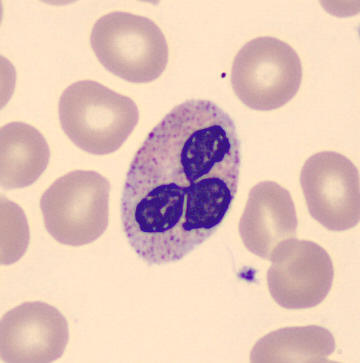Q: What is this?
A: It is a segmented neutrophil.

Image: Peripheral blood film.